May-Grünwald-Giemsa stain. Bone marrow aspirate smear.
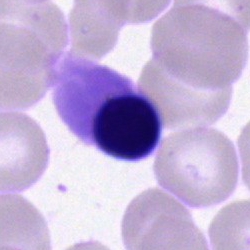

Morphology consistent with a normoblast.